Brightfield microscopy, 40× oil immersion. Bone marrow smear. Field centered on one cell:
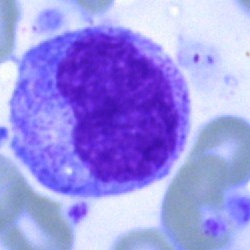

Showing a metamyelocyte.